Bone marrow aspirate smear.
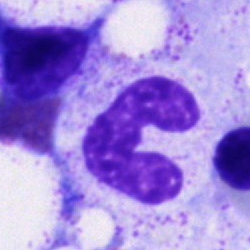 Showing a neutrophil (band).